Cell of interest centered in the field; bone marrow aspirate smear
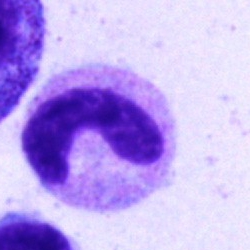
Q: What type of cell is this?
A: It is a stab cell.